Peripheral blood smear
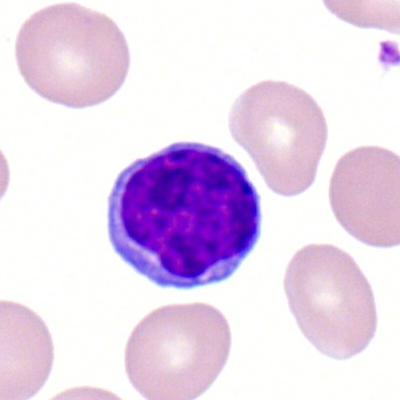
Cell type: typical lymphocyte.